Peripheral blood smear.
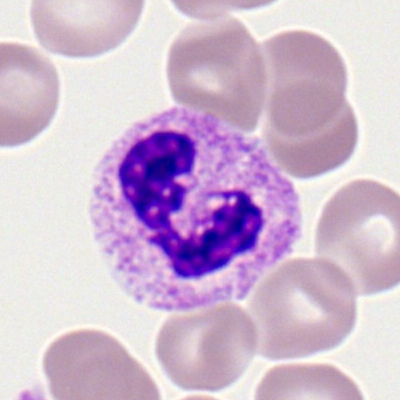

The cell shown is a segmented neutrophil.